Peripheral blood film: 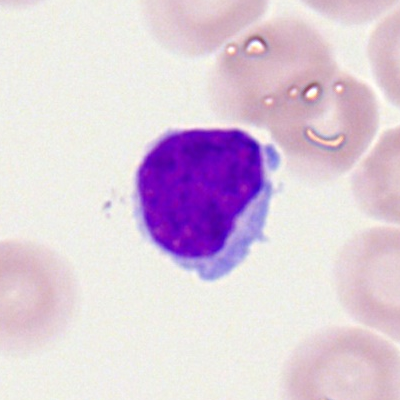Impression — typical lymphocyte.